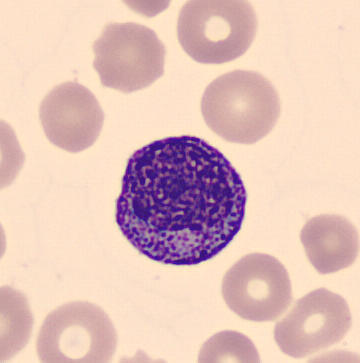Q: What cell is this?
A: It is a myelocyte.